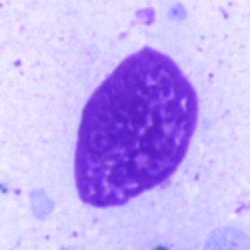

Artifact.